Bone marrow smear: 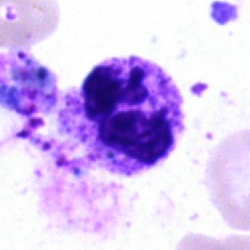 Neutrophil (segmented).